Bone marrow smear: 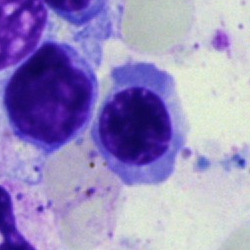
Morphology consistent with a nucleated red blood cell.